Bone marrow aspirate smear.
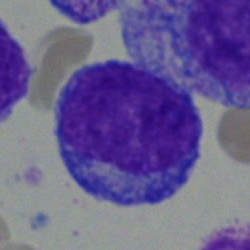

The morphological class is blast.